Bone marrow aspirate smear: 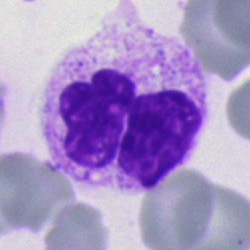

Specimen: bone marrow aspirate smear.
Morphological class: segmented neutrophil.